Bone marrow aspirate smear.
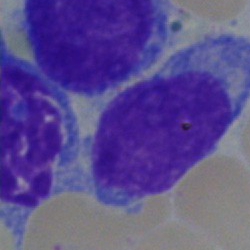Morphology consistent with a blast cell.